Bone marrow aspirate smear: 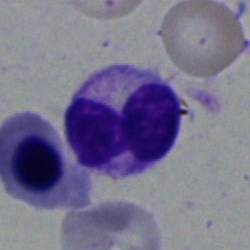

Morphology → neutrophil (segmented).